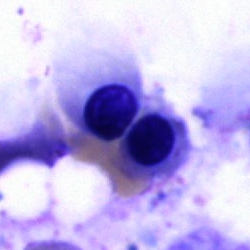{"cell_type": "normoblast"}